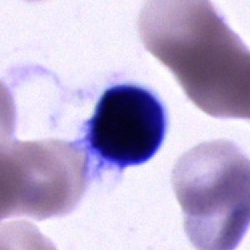

Q: Identify the cell.
A: Unidentifiable cell.